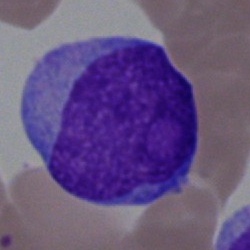 Classification = blast.